250×250 px. Bone marrow smear
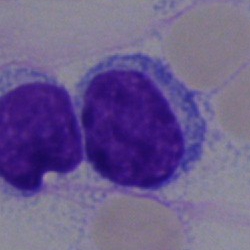
{"cell_type": "lymphocyte"}